Bone marrow aspirate smear.
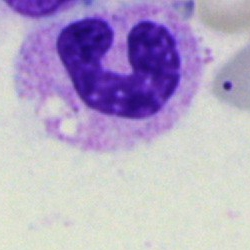 The cell is neutrophil (band).